Bone marrow aspirate smear:
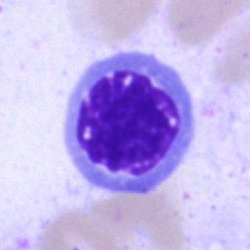{"cell_type": "normoblast", "lineage": "erythroid"}